40× objective, oil immersion; single-cell crop; bone marrow aspirate smear
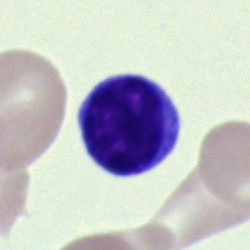
Cell at the center identified as a lymphocyte.